Bone marrow aspirate smear. 40× objective, oil immersion. Single-cell crop:
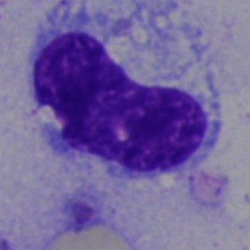Showing a neutrophil (band).